May-Grünwald-Giemsa/Pappenheim stain. Bone marrow smear
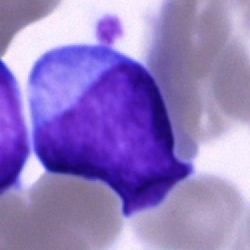
Morphology consistent with a blast cell.